Bone marrow aspirate smear: 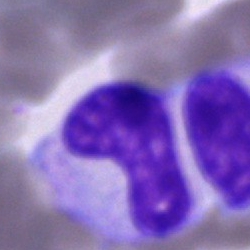
An unidentifiable cell.